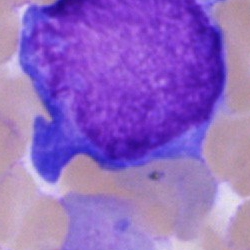

Single-cell crop from a bone marrow smear: blast cell.